Peripheral blood smear — 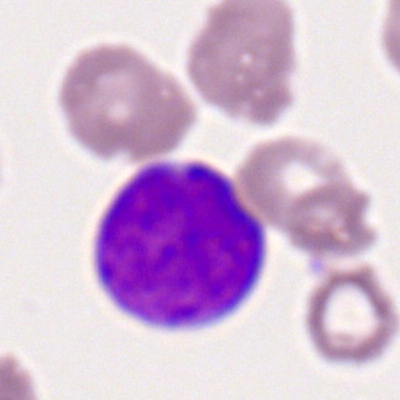Cell — myeloblast.